Bone marrow aspirate smear
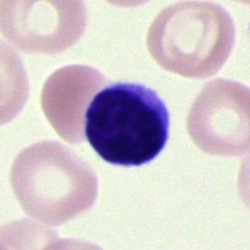Showing an artefact.